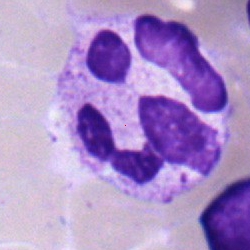 A polymorphonuclear neutrophil on a bone marrow smear.